Bone marrow aspirate smear. Single-cell crop:
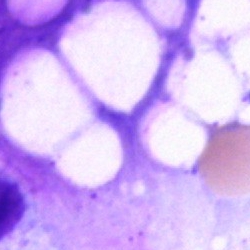 Morphology — artifact.